Bone marrow smear — 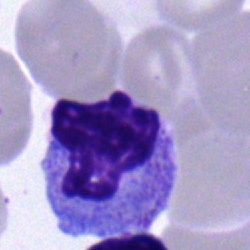The cell shown is a myelocyte.